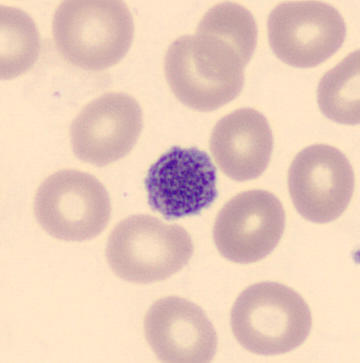
Identified as a platelet.